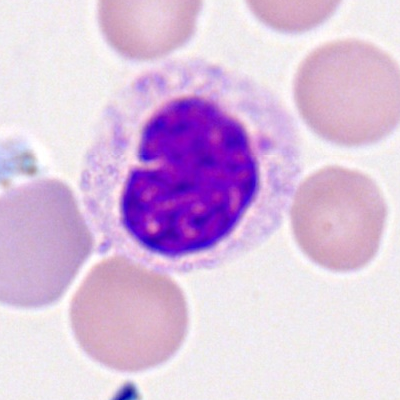

Morphology — polymorphonuclear neutrophil.